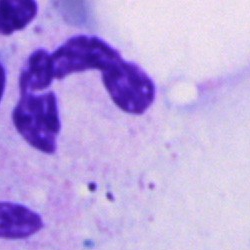

Specimen: bone marrow aspirate smear.
Classification: neutrophil (segmented).